Peripheral blood film; Romanowsky stain
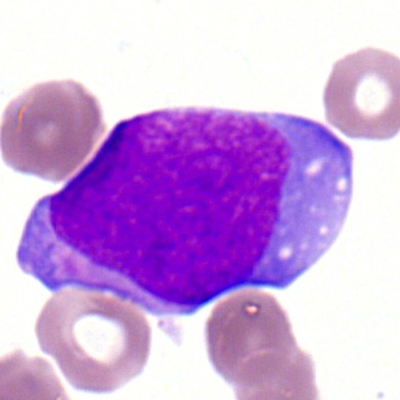Morphological class — myeloblast.